Bone marrow smear: 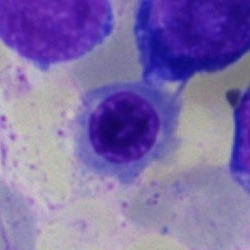Cell type = nucleated red cell.